Bone marrow smear. May-Grünwald-Giemsa/Pappenheim stain: 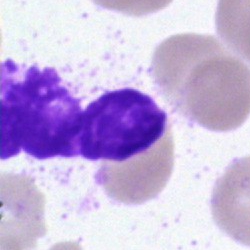 Q: What is shown here?
A: Artefact.